Bone marrow aspirate smear; brightfield, 40× oil-immersion objective
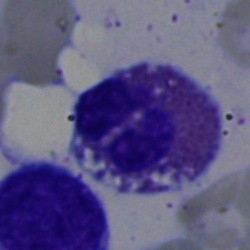The cell type is eosinophilic granulocyte.